Peripheral blood film
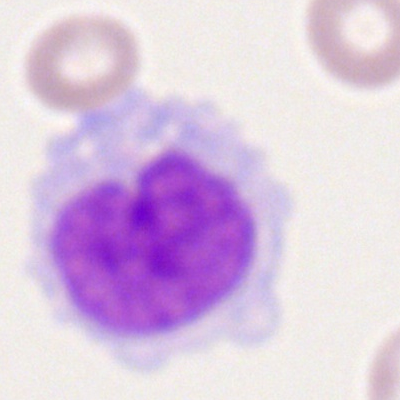
Morphology consistent with a monocyte.